Bone marrow smear · image size 250×250 · single-cell crop.
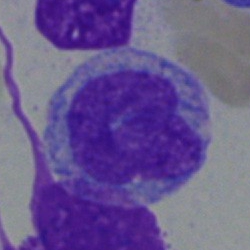Q: What is the morphological classification of this cell?
A: Monocyte.